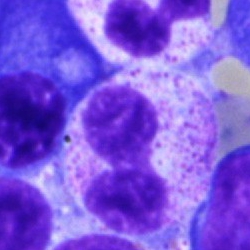
Cell at the center identified as a neutrophil (band).